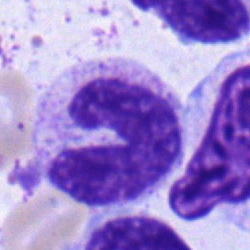 This is a band neutrophil.